Bone marrow aspirate smear:
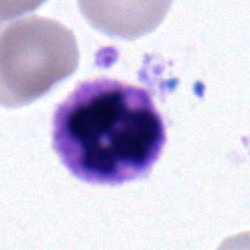Morphological class — neutrophil (segmented).